Bone marrow aspirate smear.
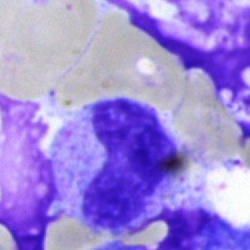

Morphology consistent with a neutrophil (band).